Bone marrow aspirate smear. Brightfield microscopy, 40× oil immersion — 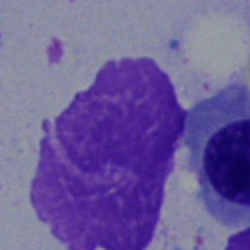

Cell type — artifact.